Bone marrow smear.
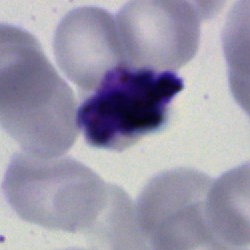
{"cell_type": "artifact"}